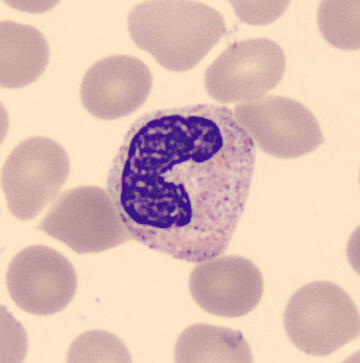

A neutrophil (band).